Bone marrow smear
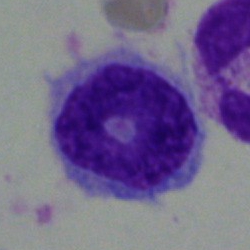 The morphological class is monocyte.